Bone marrow smear · brightfield, 40× oil-immersion objective — 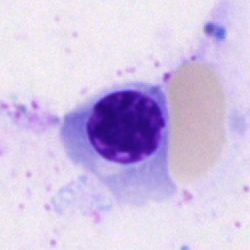 This is a nucleated red cell.